Bone marrow aspirate smear; cropped around one cell; brightfield, 40× oil-immersion objective
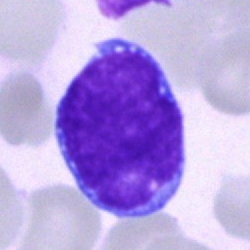

Blast.